Bone marrow aspirate smear — 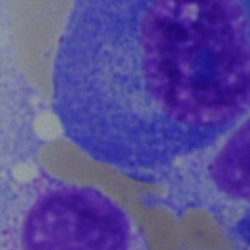Q: What is shown here?
A: This is a plasma cell.